40× objective, oil immersion; Pappenheim-stained; bone marrow aspirate smear:
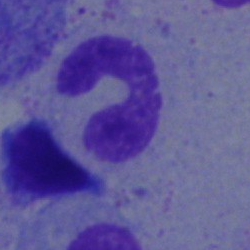 Neutrophil (band).